Bone marrow aspirate smear; cropped around one cell; 250 by 250 pixels: 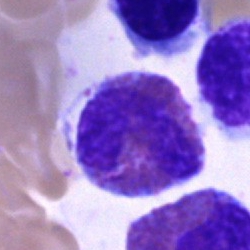

Cell type = eosinophil.